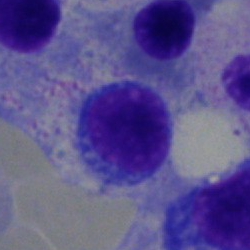

Bone marrow smear showing a lymphocyte.